Bone marrow aspirate smear — 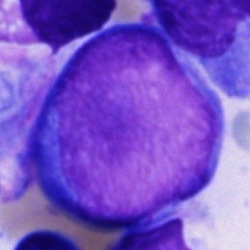 Specimen: bone marrow smear.
Classification: blast.